Bone marrow aspirate smear; image size 250×250 — 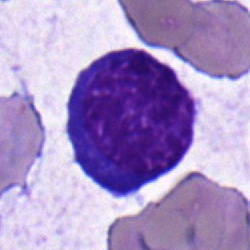 The classification is nucleated red blood cell.